Romanowsky stain. 400×400. Peripheral blood smear — 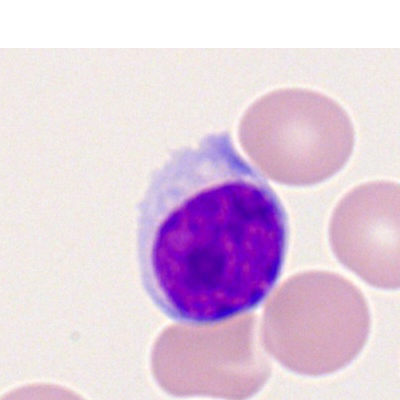 The cell type is typical lymphocyte.